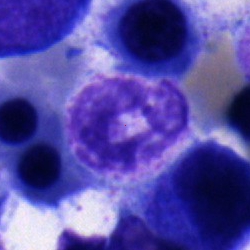 Bone marrow aspirate smear, cell at the center — segmented neutrophil.